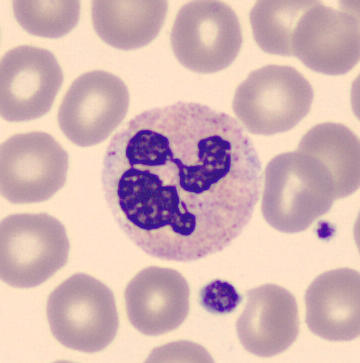 {"cell_type": "polymorphonuclear neutrophil", "lineage": "myeloid"}